Single-cell crop; Romanowsky-type stain; peripheral blood film: 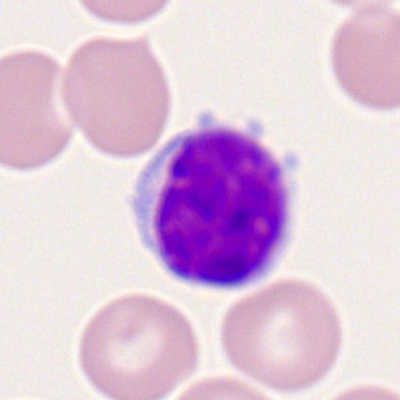

{"cell_type": "lymphocyte", "lineage": "lymphoid"}